Bone marrow aspirate smear; Pappenheim-stained; 250×250 px
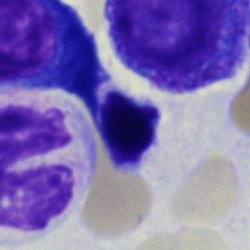Cell type = nucleated red blood cell.